May-Grünwald-Giemsa/Pappenheim stain; bone marrow smear
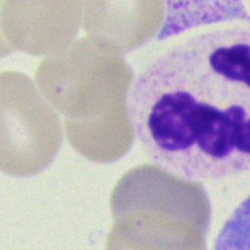 Impression — segmented neutrophil.